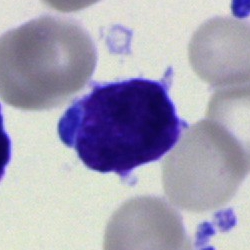 Single-cell crop from a bone marrow smear: blast.